Bone marrow smear · 40× oil immersion:
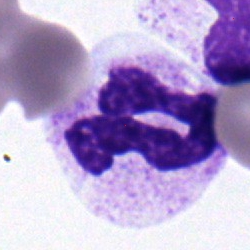

This is a neutrophil (segmented).